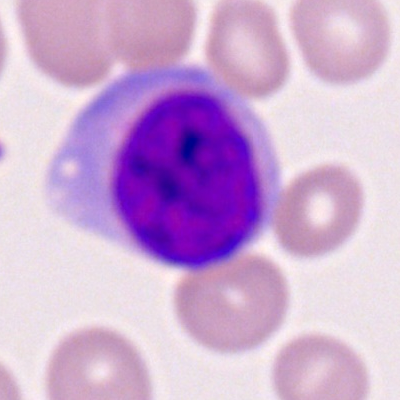Impression — typical lymphocyte.